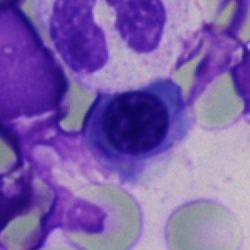The cell shown is an erythroblast.